Bone marrow smear. May-Grünwald-Giemsa/Pappenheim stain. 250 by 250 pixels:
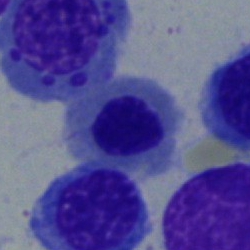 Morphology consistent with a nucleated red cell.